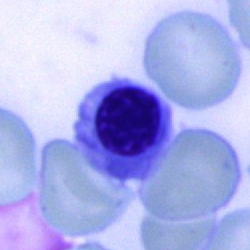
The morphological class is erythroblast.